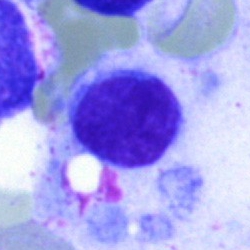Morphology → lymphocyte.